Peripheral blood film.
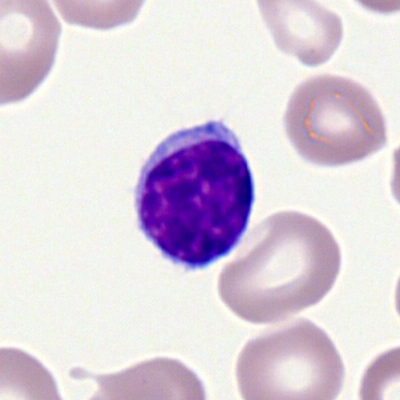Q: Which cell type is shown here?
A: It is a typical lymphocyte.